Bone marrow aspirate smear · 250×250.
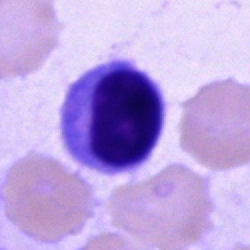This is a lymphocyte.